Bone marrow smear. May-Grünwald-Giemsa/Pappenheim stain
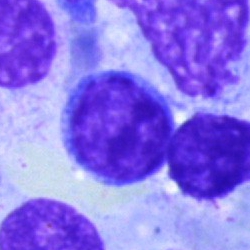Specimen: bone marrow smear.
Classification: lymphocyte.